250×250 px. Bone marrow smear. MGG-stained: 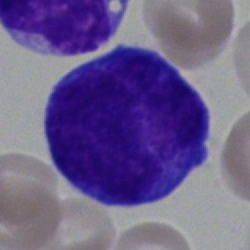
Showing a blast cell.